Bone marrow smear:
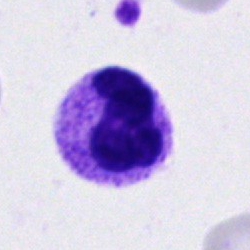

Morphology consistent with a polymorphonuclear neutrophil.